Bone marrow smear — 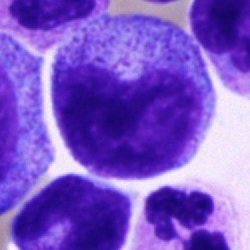
Classification = promyelocyte.